250 by 250 pixels; May-Grünwald-Giemsa stain; bone marrow aspirate smear — 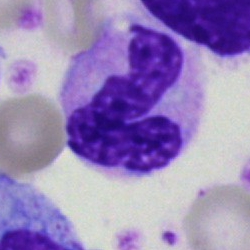 Morphology → polymorphonuclear neutrophil.